40× objective, oil immersion. Bone marrow aspirate smear:
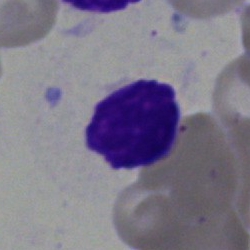 Artifact.